40× oil immersion · bone marrow smear · image size 250×250: 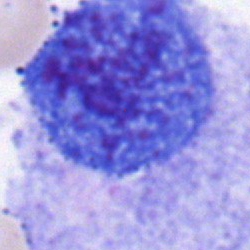The cell type is plasma cell.